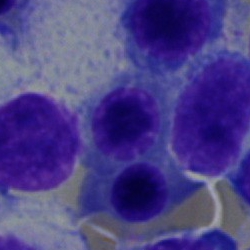

Morphology — erythroblast.